Bone marrow smear.
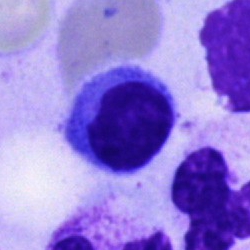Impression → lymphocyte.